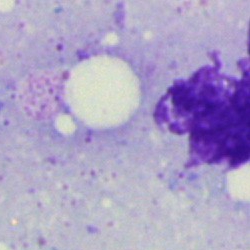 Impression — artefact.